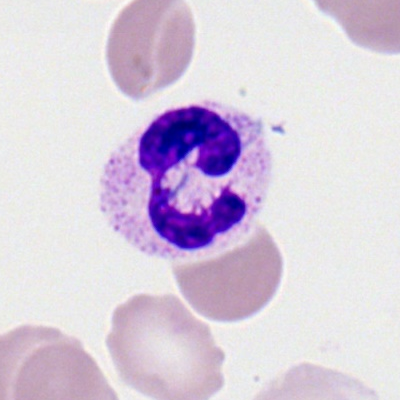Q: What type of cell is this?
A: It is a segmented neutrophil.